Bone marrow smear — 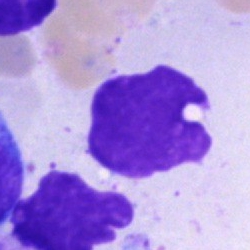
Classification = artifact.